Bone marrow aspirate smear — 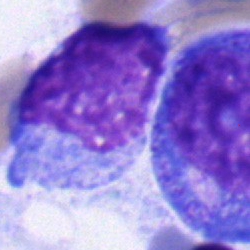 Cell: promyelocyte.